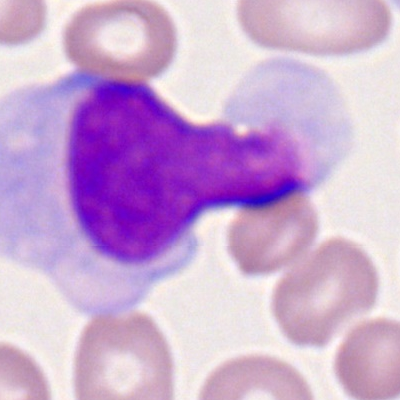 Q: Identify the cell.
A: It is a monocyte.